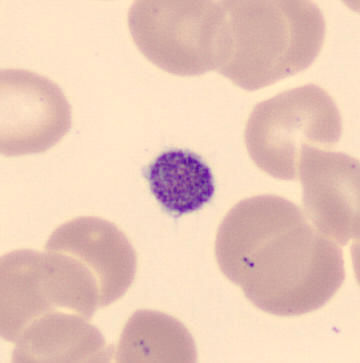Thrombocyte.
Preparation: Peripheral blood smear. MGG stain. 360 by 363 pixels.